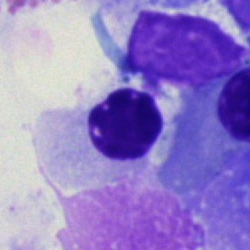
Morphological class — normoblast.